Bone marrow smear · image size 250×250.
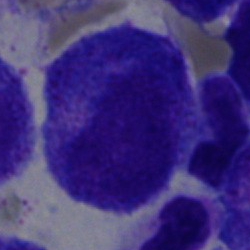 The cell type is progranulocyte.